Pappenheim-stained. Bone marrow aspirate smear: 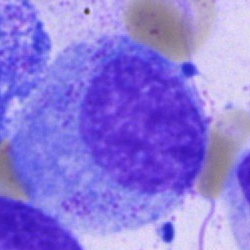
Specimen: bone marrow aspirate smear.
Morphological class: promyelocyte.
Lineage: myeloid.